Bone marrow smear
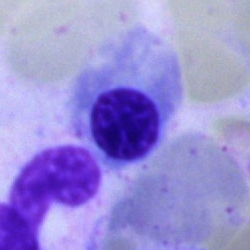 Showing a nucleated red blood cell.